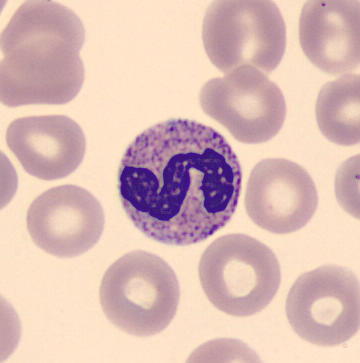 The cell shown is a segmented neutrophil.
Acquisition: Peripheral blood film.